Bone marrow smear — 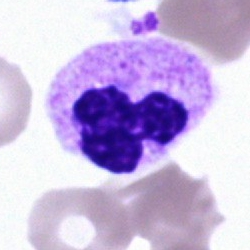

Specimen: bone marrow smear.
Cell: segmented neutrophil.